Bone marrow smear — 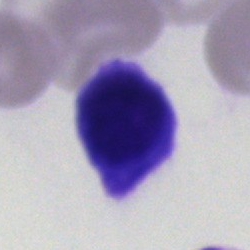

Classification: lymphocyte.